Bone marrow smear. 250×250 — 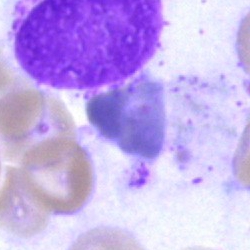
{"cell_type": "artefact"}